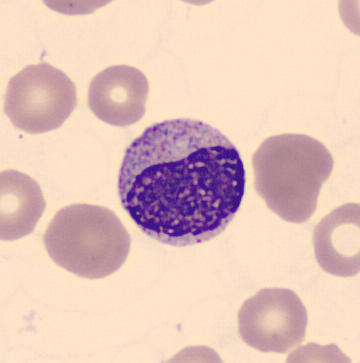 Morphology consistent with a metamyelocyte.

Peripheral blood film.